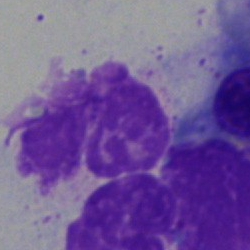

Cell type = artefact.